MGG-stained. 40× objective, oil immersion. Bone marrow aspirate smear:
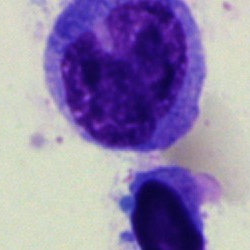Q: What type of cell is this?
A: It is a monocyte.